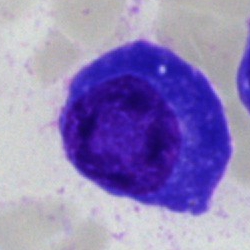

Specimen: bone marrow smear.
Morphological class: plasmacyte.
Lineage: lymphoid.